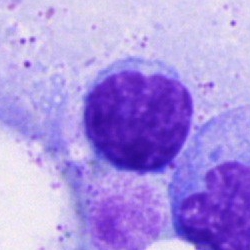Cell type = lymphocyte.